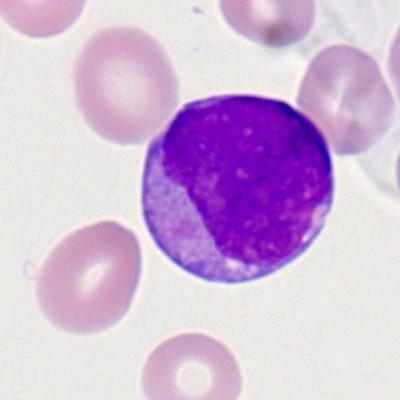
Q: What cell is this?
A: Myeloid blast.